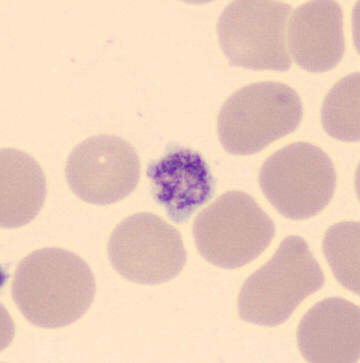
Preparation: Peripheral blood smear. 360×363 px. May Grünwald-Giemsa stain.

Impression → thrombocyte.